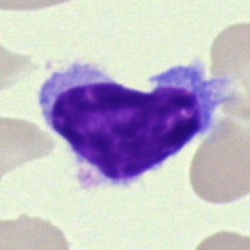

Cell at the center identified as a lymphocyte.